Bone marrow aspirate smear
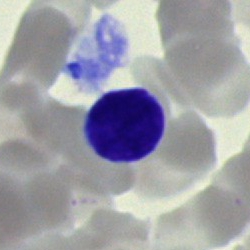Specimen: bone marrow aspirate smear.
Morphological class: lymphocyte.
Lineage: lymphoid.